Bone marrow aspirate smear — 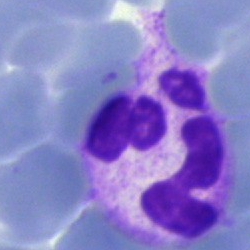The cell shown is a segmented neutrophil.